Bone marrow smear — 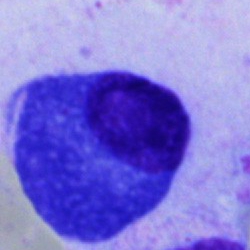 The cell is plasmacyte.